Bone marrow aspirate smear. Brightfield microscopy, 40× oil immersion.
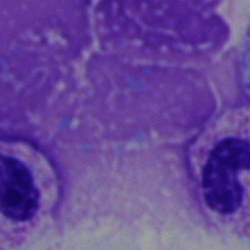
Impression → artifact.